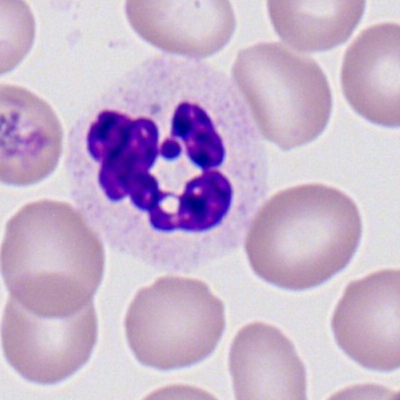
Peripheral blood smear showing a polymorphonuclear neutrophil.